May-Grünwald-Giemsa stain · bone marrow aspirate smear:
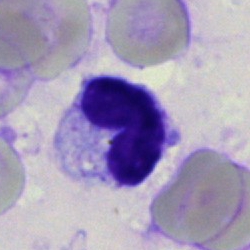
Q: Which cell type is shown here?
A: A segmented neutrophil.